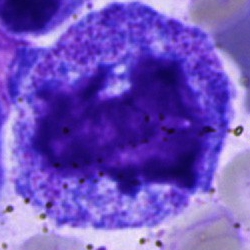
The morphological class is progranulocyte.